Peripheral blood film.
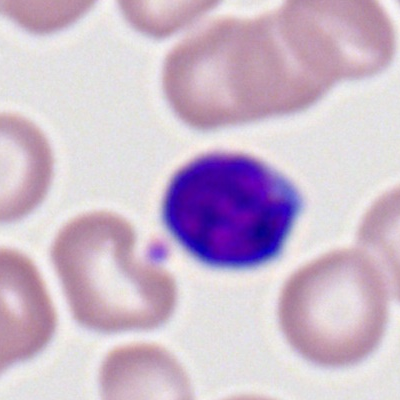

Cell type = lymphocyte.